Bone marrow smear. Cropped around one cell: 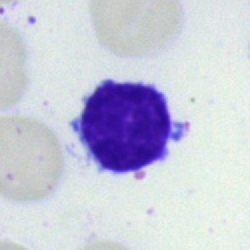 Q: Which cell type is shown here?
A: A lymphocyte.